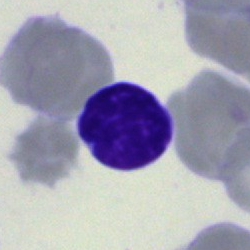Bone marrow smear showing a lymphocyte.